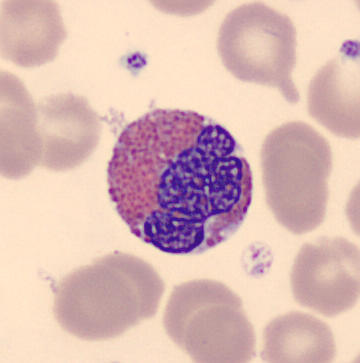Q: What is shown here?
A: An eosinophilic granulocyte.
360 by 363 pixels. Cropped around one cell. Peripheral blood smear.